Bone marrow smear
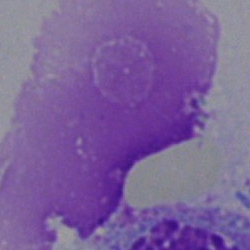Morphological class: artifact.